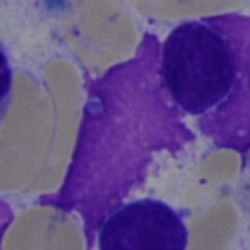
Cell type — artefact.